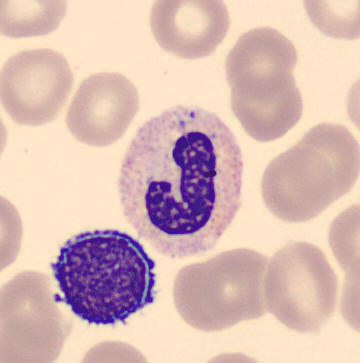

Q: What is shown here?
A: This is a stab cell. Peripheral blood smear. Imaged on a CellaVision DM96 analyser. MGG stain.